Cell of interest centered in the field · bone marrow aspirate smear · 250×250: 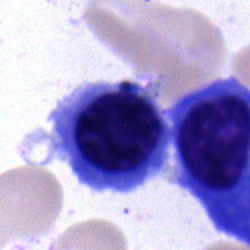 Cell type — normoblast.